Bone marrow aspirate smear:
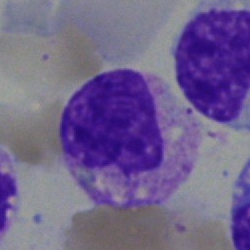 Morphology consistent with a band neutrophil.